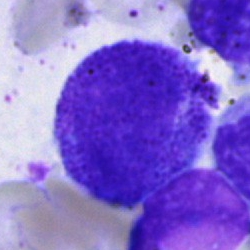
Cell at the center identified as a promyelocyte.